Peripheral blood film. M8 digital microscope (Precipoint), 100× oil immersion.
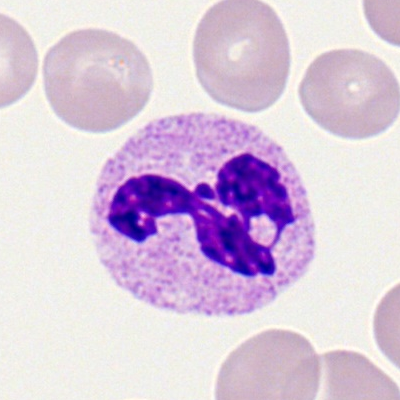 The classification is neutrophil (segmented).